Bone marrow aspirate smear.
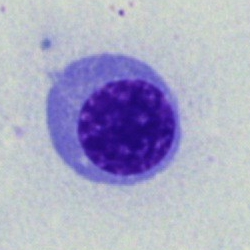

The cell is erythroblast.